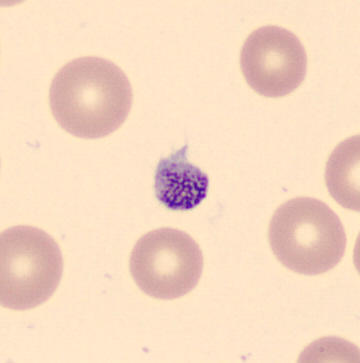 {"cell_type": "platelet (thrombocyte)"}